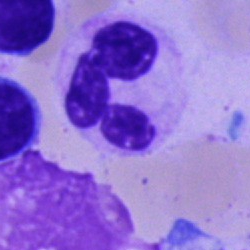

A neutrophil (segmented) on a bone marrow smear.